Bone marrow aspirate smear. 250×250 px.
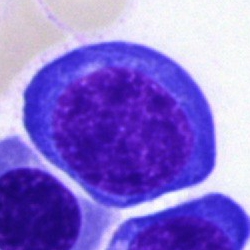 Q: Identify the cell.
A: This is a normoblast.